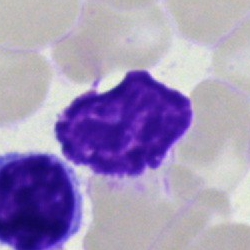
Specimen: bone marrow smear.
Classification: lymphocyte.
Lineage: lymphoid.